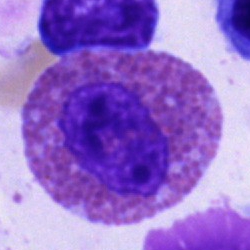

Showing an eosinophil.